Brightfield microscopy, 40× oil immersion. Bone marrow aspirate smear — 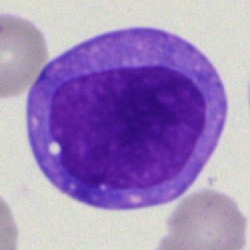
Blast cell.